May-Grünwald-Giemsa/Pappenheim stain · brightfield microscopy, 40× oil immersion · bone marrow smear.
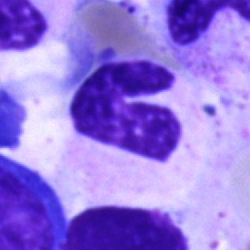
Q: What is the morphological classification of this cell?
A: It is a band neutrophil.